Single-cell crop. Bone marrow aspirate smear: 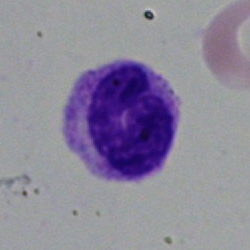

Impression → neutrophil (segmented).